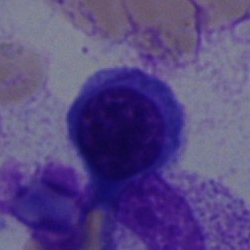
Single-cell crop from a bone marrow smear: normoblast.